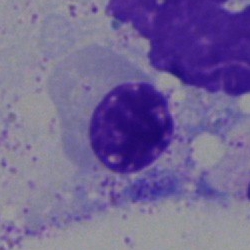

Q: What cell is this?
A: A normoblast.